Bone marrow smear
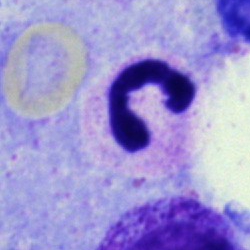

The cell shown is a polymorphonuclear neutrophil.